Bone marrow aspirate smear: 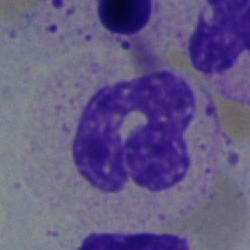
Showing a band neutrophil.